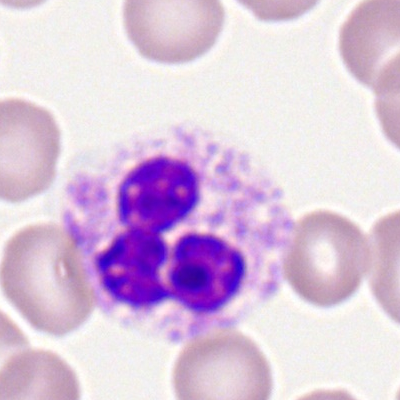

Peripheral blood film, cell at the center — polymorphonuclear neutrophil.